Bone marrow smear
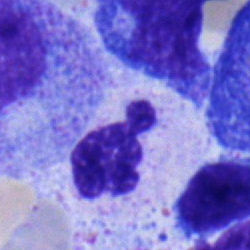Q: What is the morphological classification of this cell?
A: A polymorphonuclear neutrophil.